400 by 400 pixels; Romanowsky stain; peripheral blood film.
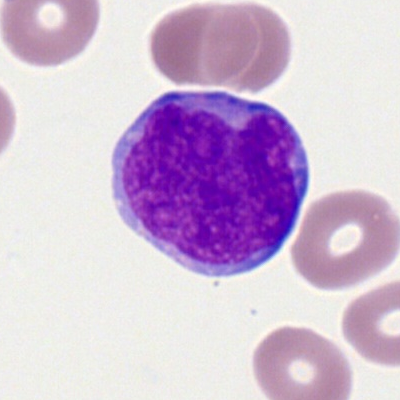

The cell is myeloblast.